Cropped around one cell. Bone marrow aspirate smear — 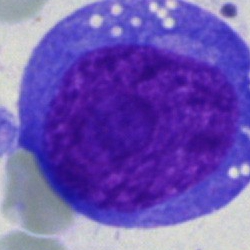
Showing a blast cell.